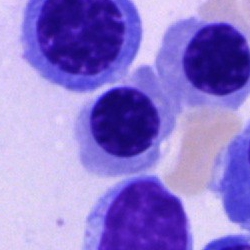Nucleated red blood cell.